Bone marrow aspirate smear.
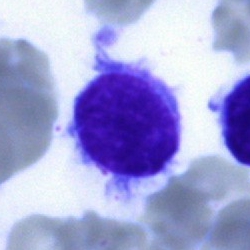This is a lymphocyte.